Bone marrow aspirate smear:
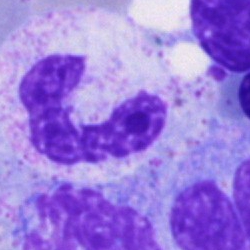A neutrophil (band).